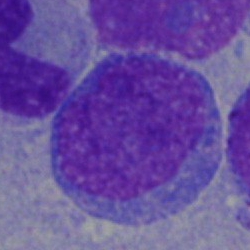Bone marrow smear showing a blast cell.